Bone marrow aspirate smear:
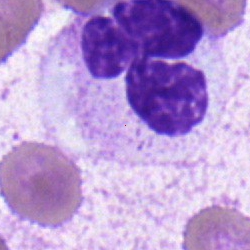Classification = neutrophil (segmented).